May-Grünwald-Giemsa stain. Bone marrow smear.
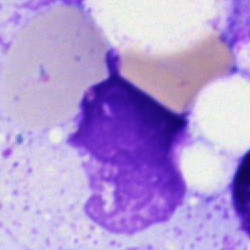

Cell: artefact.